May-Grünwald-Giemsa stain · 40× oil immersion · bone marrow aspirate smear.
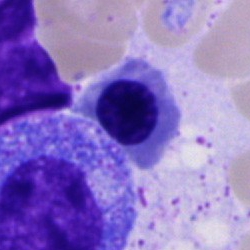

Cell = normoblast.